Bone marrow smear.
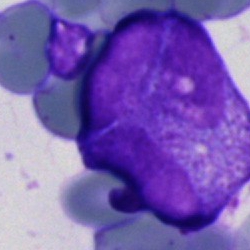

Q: What cell is this?
A: A blast.